Bone marrow smear — 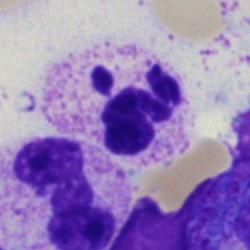 Polymorphonuclear neutrophil.